Bone marrow aspirate smear:
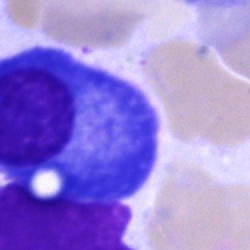
Morphological class = plasmacyte.